Bone marrow smear · 40× objective, oil immersion:
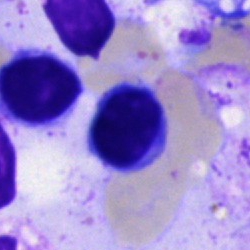Cell type = lymphocyte.